Bone marrow smear: 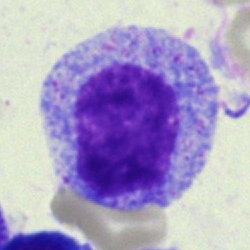
Specimen: bone marrow aspirate smear.
Cell type: myelocyte.
Lineage: myeloid.